Bone marrow aspirate smear — 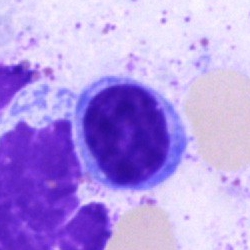

The morphological class is lymphocyte.